Bone marrow aspirate smear:
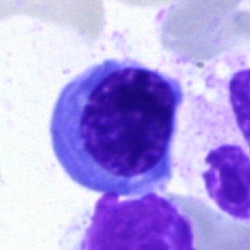

Impression — nucleated red blood cell.